400 by 400 pixels · peripheral blood smear
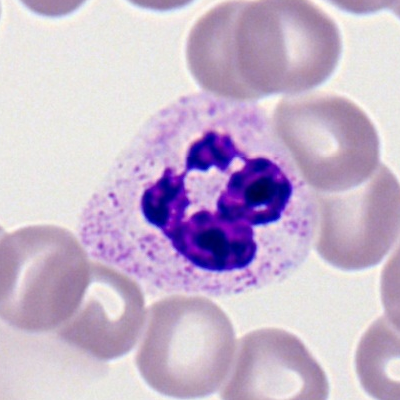 {"cell_type": "segmented neutrophil"}